Peripheral blood film.
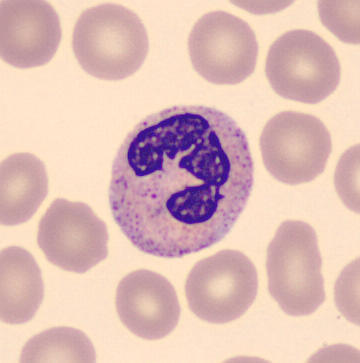
{"cell_type": "neutrophil (segmented)"}